Bone marrow aspirate smear; 250×250 px:
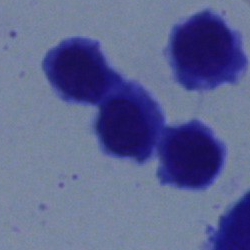 Morphology → nucleated red cell.